Bone marrow smear:
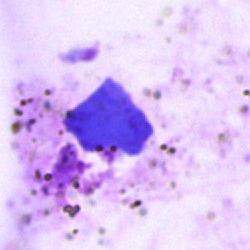

Classification = artefact.